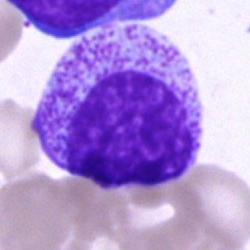 Morphology — myelocyte.